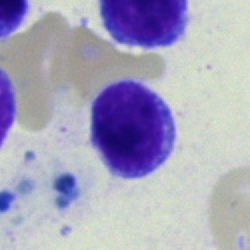

A lymphocyte on a bone marrow smear.